Bone marrow smear · 40× objective, oil immersion: 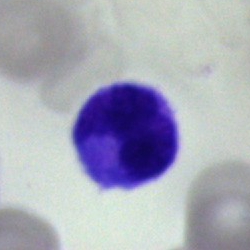 Cell = monocyte.